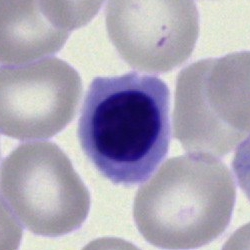

Impression → erythroblast.